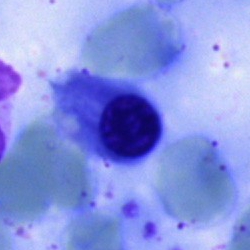Cell = nucleated red blood cell.